Peripheral blood smear.
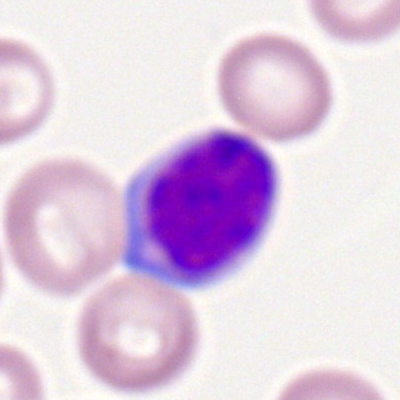

This is a lymphocyte.